Cropped around one cell · bone marrow smear:
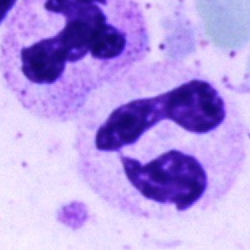 Morphology → neutrophil (segmented).